Peripheral blood film: 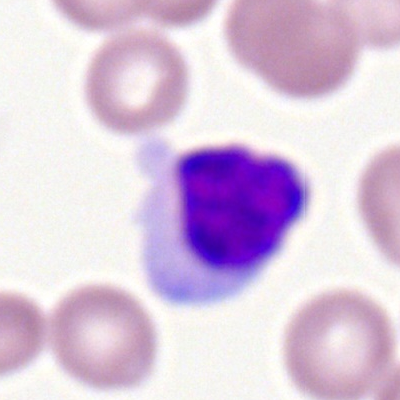Specimen: peripheral blood smear.
Cell: typical lymphocyte.
Lineage: lymphoid.